250×250; bone marrow aspirate smear; 40× oil immersion:
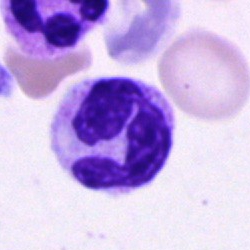
Classification — segmented neutrophil.